Bone marrow aspirate smear
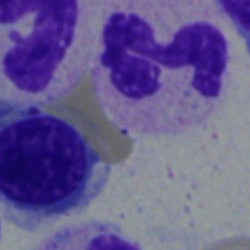Cell = segmented neutrophil.